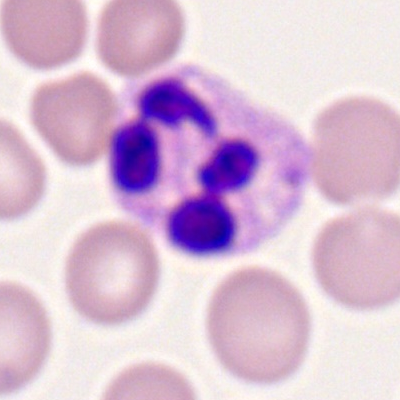

Cell at the center identified as a polymorphonuclear neutrophil.